Peripheral blood smear · brightfield, 100× oil-immersion objective
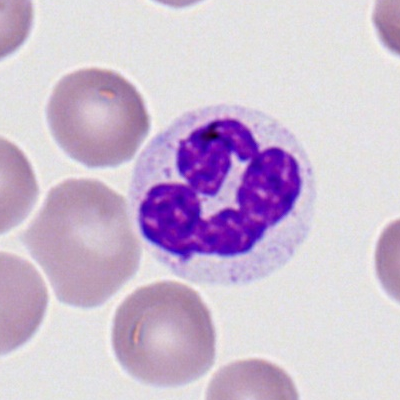

Cell type — neutrophil (segmented).